May-Grünwald-Giemsa stain · bone marrow aspirate smear:
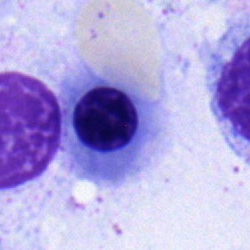
This is a nucleated red cell.